Bone marrow aspirate smear — 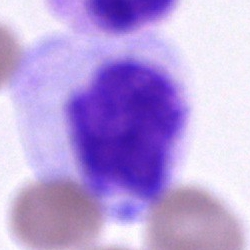 Q: Identify the cell.
A: This is an unidentifiable cell.